Bone marrow smear:
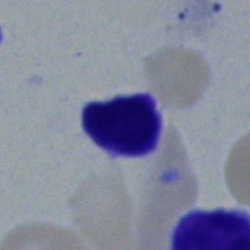
{"cell_type": "lymphocyte"}